Bone marrow smear · cell of interest centered in the field:
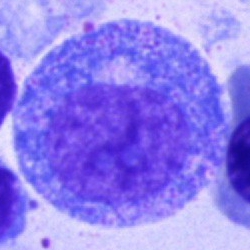

Classification: progranulocyte.